Field centered on one cell; bone marrow smear; 40× objective, oil immersion:
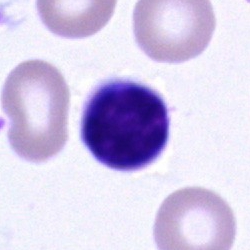

Cell at the center identified as a lymphocyte.